Bone marrow smear
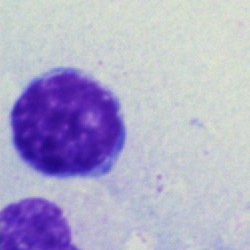 Q: What cell is this?
A: This is a lymphocyte.